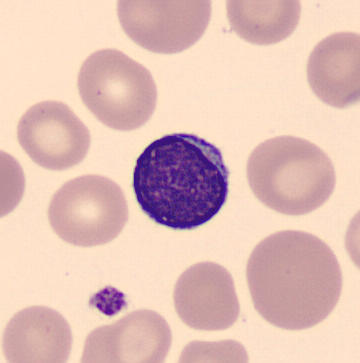 Specimen: peripheral blood film.
Cell: lymphocyte.